Bone marrow aspirate smear:
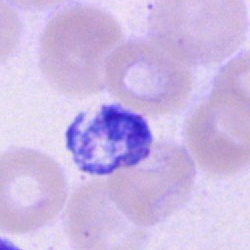 Morphology consistent with an artefact.